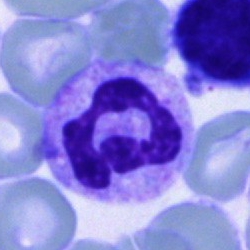 Bone marrow aspirate smear, cell at the center — segmented neutrophil.